250×250; bone marrow smear
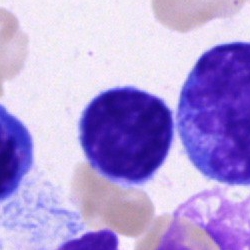Lymphocyte.